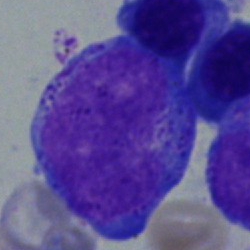A promyelocyte.